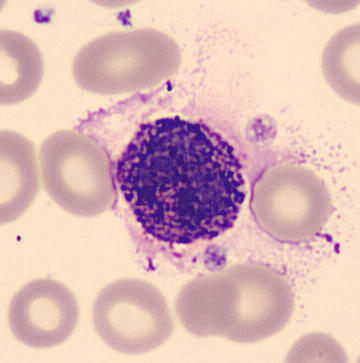 Image: Peripheral blood smear. Basophil.